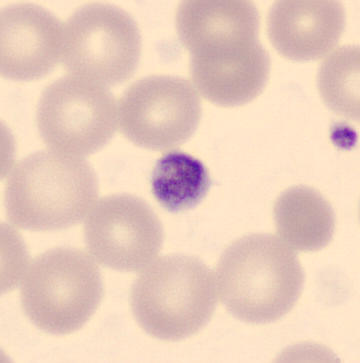 Platelet.